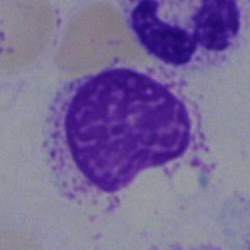
Cell at the center identified as an artefact.